40× oil immersion; bone marrow smear.
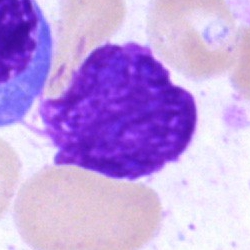 Q: What is shown here?
A: It is an artefact.